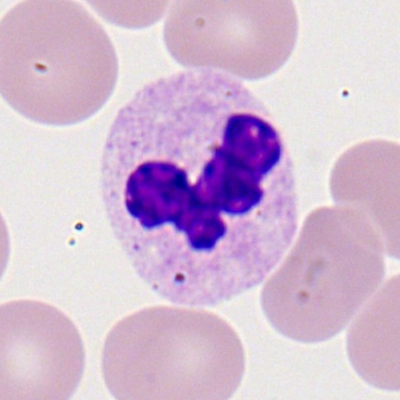Cell type — neutrophil (segmented).